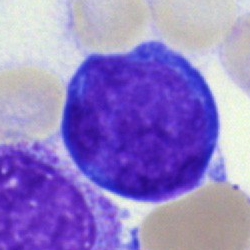

Single-cell crop from a bone marrow smear: blast cell.